Bone marrow aspirate smear. Brightfield microscopy, 40× oil immersion. Cropped around one cell:
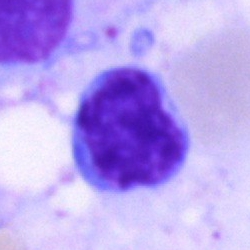
Morphological class: lymphocyte.